Bone marrow smear.
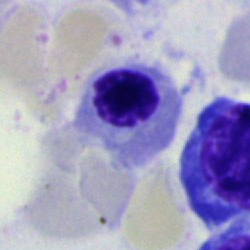

Morphology consistent with a normoblast.